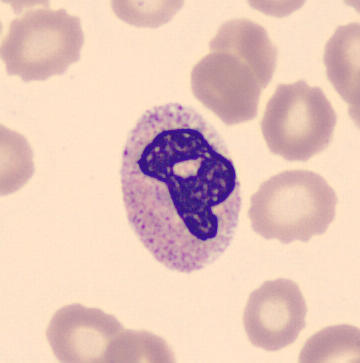

Cell type: segmented neutrophil.
Preparation: Peripheral blood film. Cropped around one cell. CellaVision DM96 digital cell image.